Bone marrow smear · 250 by 250 pixels · cropped around one cell
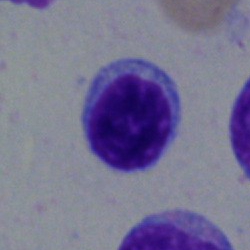The morphological class is lymphocyte.